Bone marrow smear:
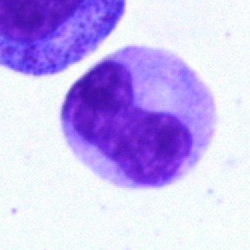 Classification: stab cell.